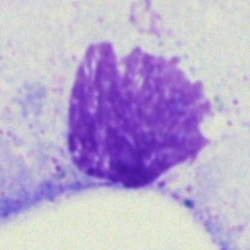Morphology — artefact.